Romanowsky-stained; peripheral blood film: 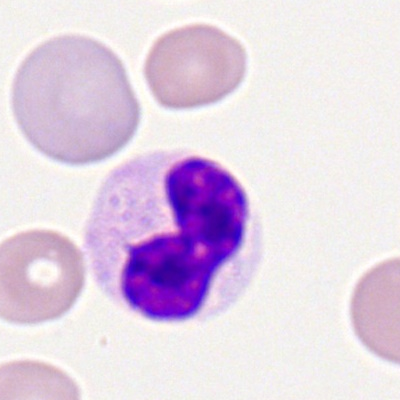 Q: Which cell type is shown here?
A: It is a segmented neutrophil.